Bone marrow smear:
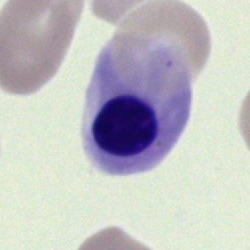 This is an erythroblast.